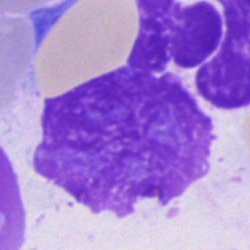
{"cell_type": "artefact"}